Bone marrow smear.
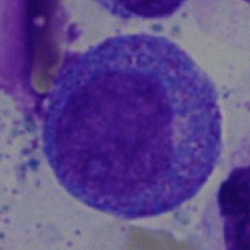 Morphology → progranulocyte.